Bone marrow smear; 40× oil immersion — 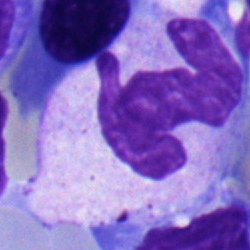
Cell type — polymorphonuclear neutrophil.